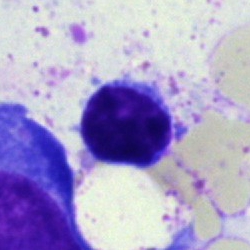 {"cell_type": "lymphocyte", "lineage": "lymphoid"}